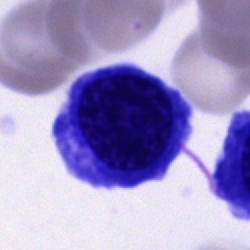Impression — erythroblast.